Peripheral blood smear; imaged on a CellaVision DM96 analyser; MGG stain:
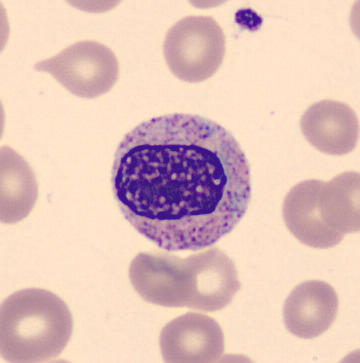
A metamyelocyte.